Bone marrow smear:
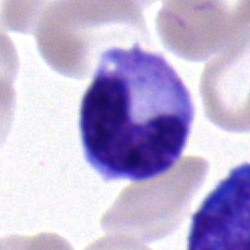

Morphology — band-form neutrophil.